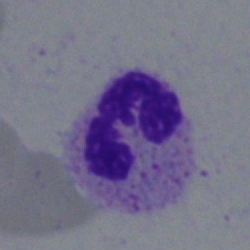
The cell shown is a segmented neutrophil.